Pappenheim-stained · bone marrow smear:
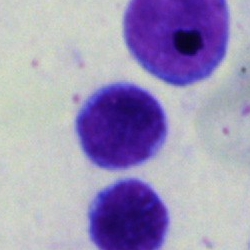 Morphology → lymphocyte.